Peripheral blood smear.
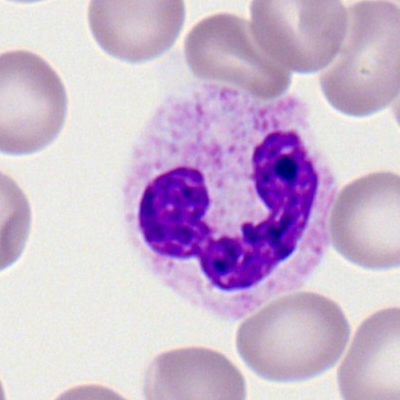Cell type: segmented neutrophil.